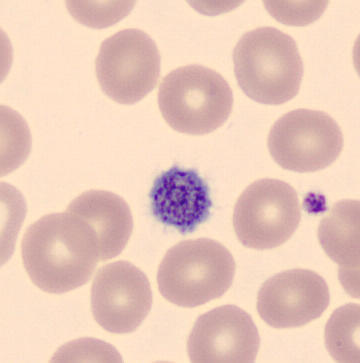 Specimen: peripheral blood smear.
Classification: thrombocyte.